Bone marrow aspirate smear:
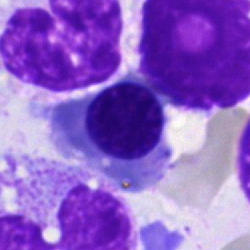 The classification is normoblast.